Bone marrow smear; 40× oil immersion: 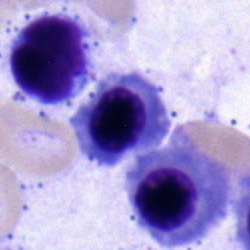 Q: What type of cell is this?
A: A normoblast.